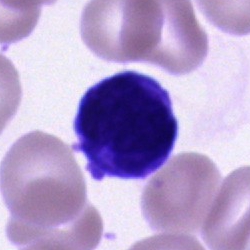

Q: What is the morphological classification of this cell?
A: An unidentifiable cell.